Bone marrow smear; 40× objective, oil immersion.
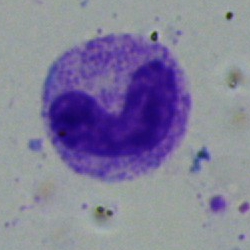
Specimen: bone marrow smear.
Classification: neutrophil (band).
Lineage: myeloid.